40× oil immersion; bone marrow aspirate smear
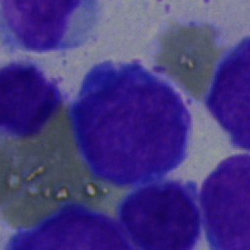

Specimen: bone marrow aspirate smear.
Cell type: blast.